Cell of interest centered in the field · May-Grünwald-Giemsa stain · bone marrow smear — 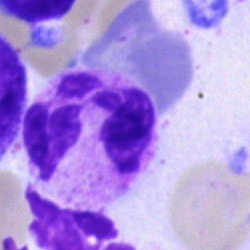 Showing a polymorphonuclear neutrophil.